Bone marrow smear: 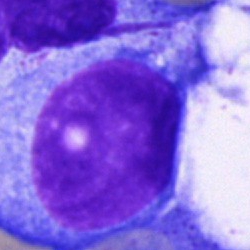 The cell type is blast.